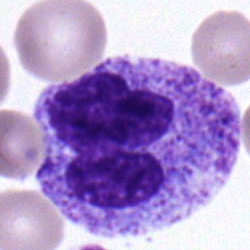
The cell shown is a polymorphonuclear neutrophil.